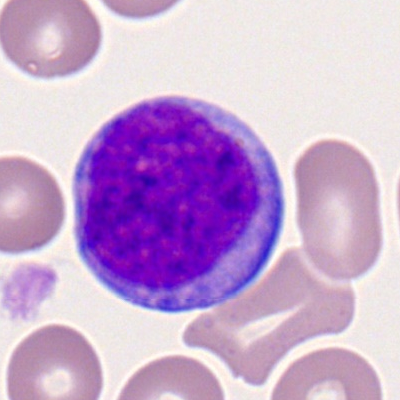 Q: What is shown here?
A: Myeloblast.